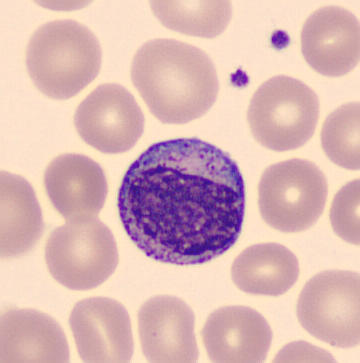 A myelocyte. Preparation: Peripheral blood film; image size 360×363.